100× objective, oil immersion · peripheral blood smear · Romanowsky-stained
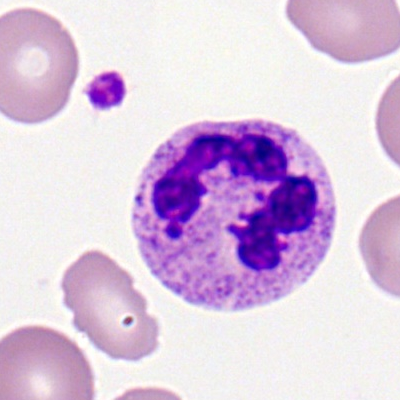
Q: What cell is this?
A: A segmented neutrophil.